Bone marrow aspirate smear — 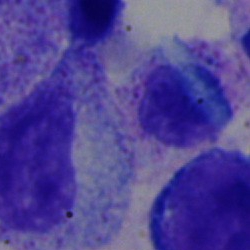
Morphology → myelocyte.